Bone marrow smear · 40× oil immersion:
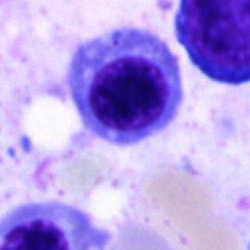

Specimen: bone marrow aspirate smear.
Cell: nucleated red blood cell.
Lineage: erythroid.